250×250 px; bone marrow smear
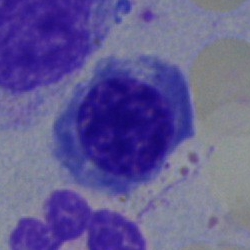An erythroblast.